Bone marrow smear
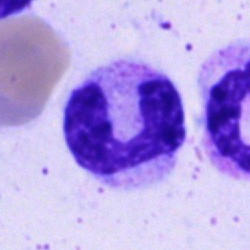Specimen: bone marrow aspirate smear.
Cell type: stab cell.
Lineage: myeloid.